Bone marrow aspirate smear.
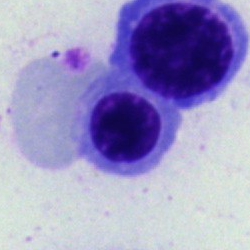

Nucleated red cell.